Bone marrow aspirate smear:
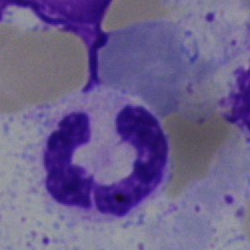

Cell type — segmented neutrophil.